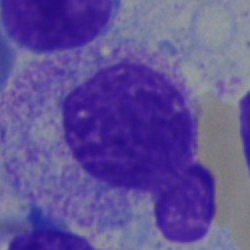
Morphological class — myelocyte.